Bone marrow smear: 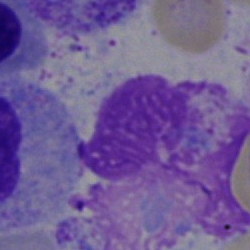

Specimen: bone marrow aspirate smear.
Classification: artifact.